Bone marrow smear:
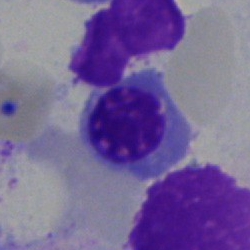
{"cell_type": "nucleated red cell", "lineage": "erythroid"}